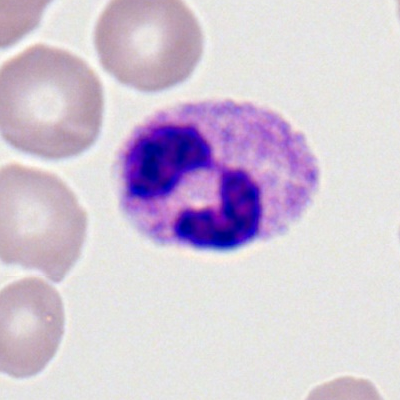 Specimen: peripheral blood film.
Cell: neutrophil (segmented).